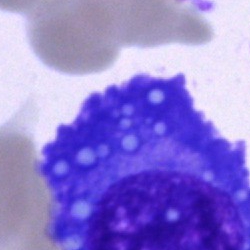 Specimen: bone marrow aspirate smear.
Morphological class: plasmacyte.